Bone marrow smear; cell of interest centered in the field: 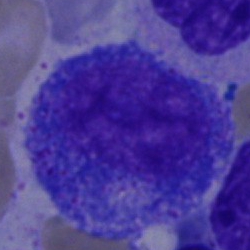 Promyelocyte.